Bone marrow aspirate smear. 40× oil immersion: 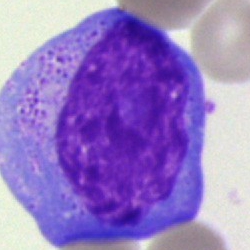
Specimen: bone marrow aspirate smear.
Classification: progranulocyte.